Bone marrow aspirate smear — 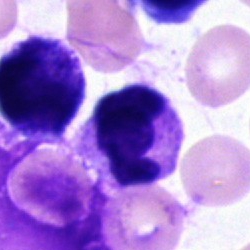Q: Which cell type is shown here?
A: Segmented neutrophil.